40× oil immersion; bone marrow smear — 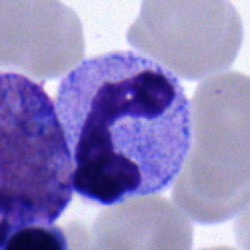
Neutrophil (band).